Bone marrow smear.
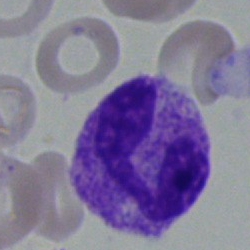

Morphology consistent with a polymorphonuclear neutrophil.